Bone marrow aspirate smear.
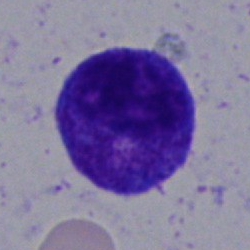
Specimen: bone marrow smear.
Morphological class: promyelocyte.
Lineage: myeloid.